40× objective, oil immersion; bone marrow smear; cropped around one cell.
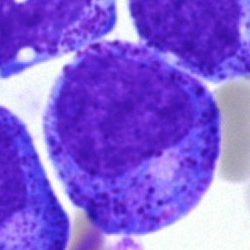 Morphology consistent with a promyelocyte.